Bone marrow smear. 250×250 px. MGG-stained — 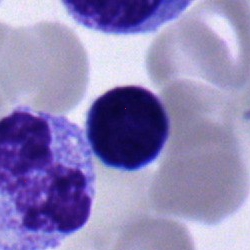This is a lymphocyte.